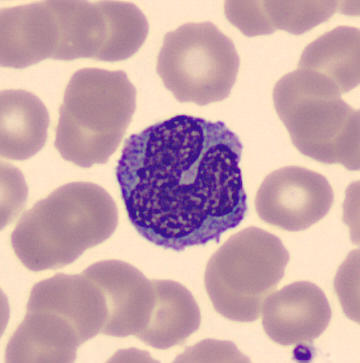 Peripheral blood film.

Cell = monocyte.